Image size 250×250; single-cell crop; bone marrow aspirate smear: 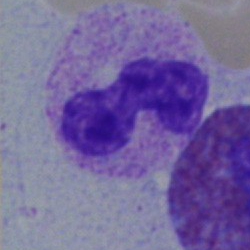

The classification is stab cell.